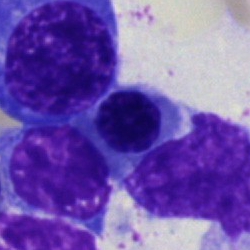This is an erythroblast.